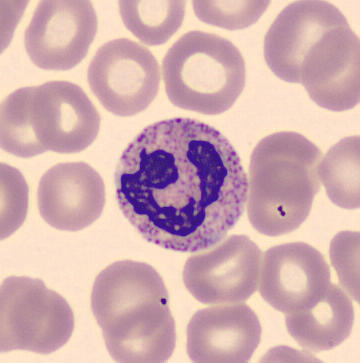
Peripheral blood film; MGG-stained.

A segmented neutrophil.